Bone marrow smear; 40× oil immersion — 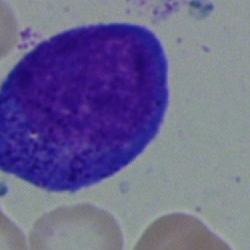
Cell — promyelocyte.